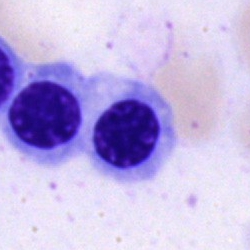

Q: What type of cell is this?
A: It is a nucleated red blood cell.